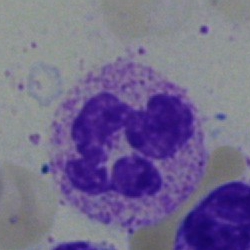

Morphological class — neutrophil (segmented).